Bone marrow smear · brightfield microscopy, 40× oil immersion — 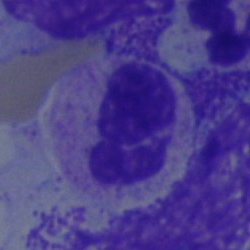A polymorphonuclear neutrophil.